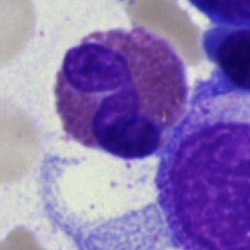Classification = eosinophil.